Peripheral blood smear.
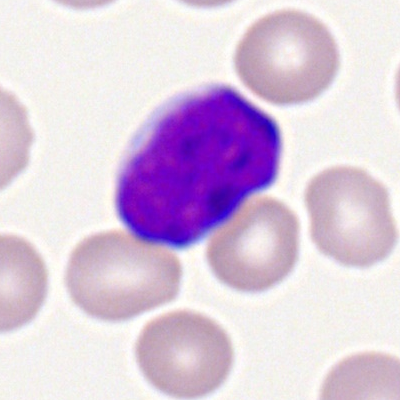

The classification is myeloid blast.